Cropped around one cell. Bone marrow smear. Brightfield microscopy, 40× oil immersion — 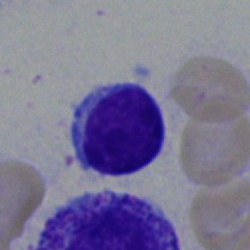 Q: What is the morphological classification of this cell?
A: This is a lymphocyte.